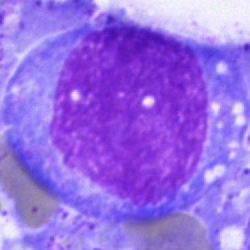Blast.